Field centered on one cell. Bone marrow aspirate smear — 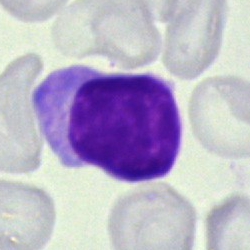The morphological class is lymphocyte.